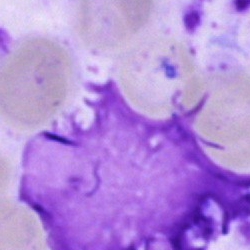Cell at the center identified as an artifact.